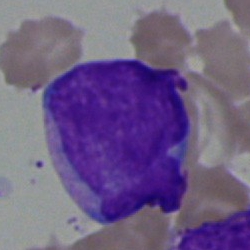 Specimen: bone marrow smear.
Classification: blast cell.